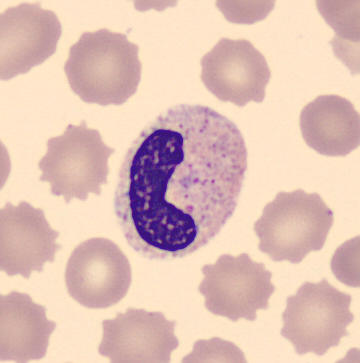

Acquisition: Peripheral blood film.
Cell type: band-form neutrophil.